Bone marrow smear
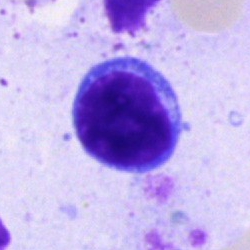Lymphocyte.